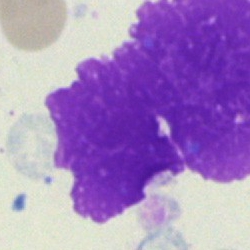 Cell at the center identified as an artefact.